Bone marrow aspirate smear: 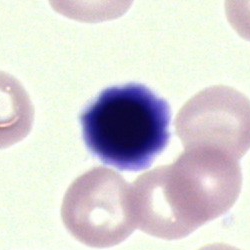

The classification is artefact.